May-Grünwald-Giemsa stain. Bone marrow smear:
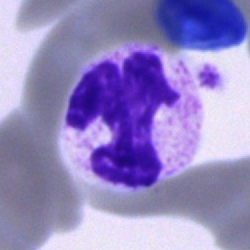
{"cell_type": "polymorphonuclear neutrophil", "lineage": "myeloid"}